Peripheral blood smear
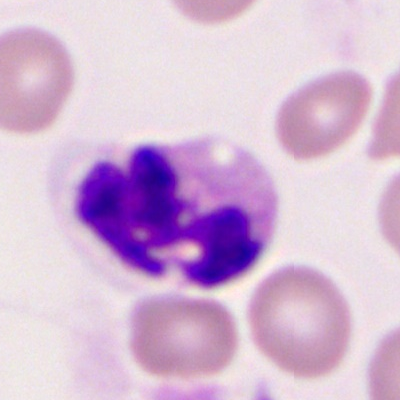

Specimen: peripheral blood film.
Cell type: neutrophil (segmented).